Bone marrow aspirate smear: 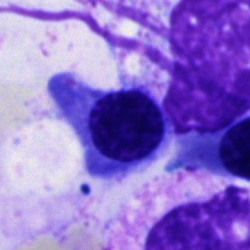 Classification = normoblast.